May-Grünwald-Giemsa stain. Bone marrow smear. 250×250 px.
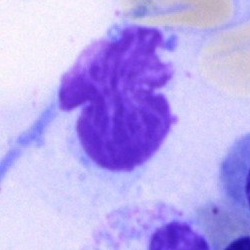 Morphology → artefact.